Bone marrow smear: 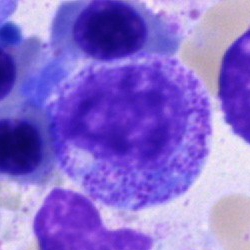
{"cell_type": "promyelocyte"}